Bone marrow aspirate smear: 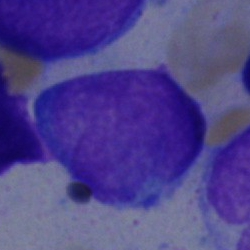Morphology consistent with a blast.